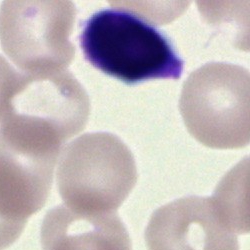

The cell type is artefact.